Bone marrow smear: 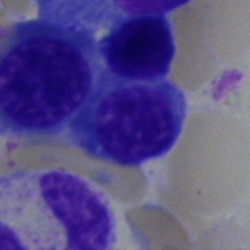 Showing an erythroblast.